Peripheral blood smear · Romanowsky-stained · cropped around one cell.
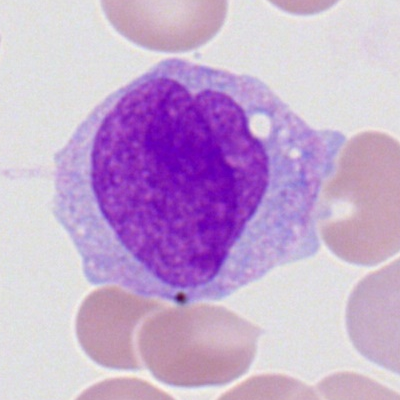
This is a monocyte.